Bone marrow smear · 40× objective, oil immersion · 250×250:
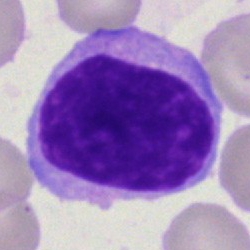Cell type — immature lymphocyte.